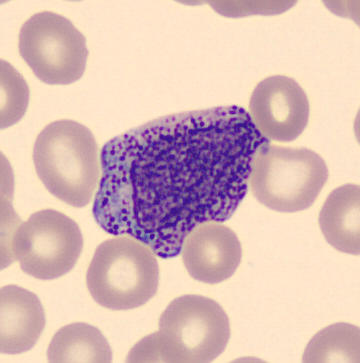 Acquisition: Peripheral blood smear. Morphology — progranulocyte.